Bone marrow smear
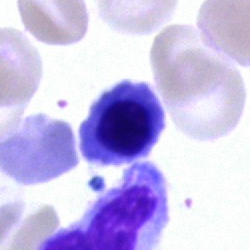 A nucleated red blood cell.